Bone marrow aspirate smear:
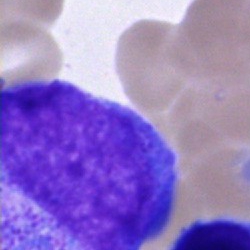
Cell at the center identified as a progranulocyte.